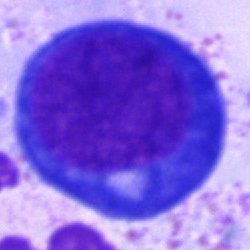

Morphology consistent with a pronormoblast.